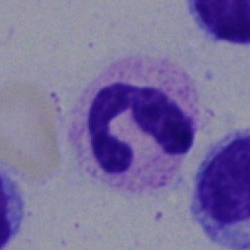

{"cell_type": "segmented neutrophil", "lineage": "myeloid"}